Bone marrow aspirate smear:
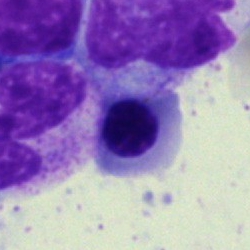

Q: Which cell type is shown here?
A: This is an erythroblast.